M8 digital microscope (Precipoint), 100× oil immersion. Peripheral blood film — 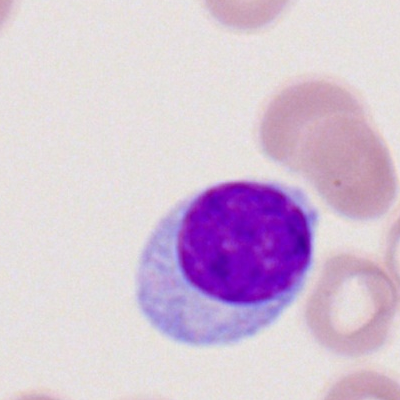

Specimen: peripheral blood smear.
Cell: lymphocyte.